Bone marrow aspirate smear.
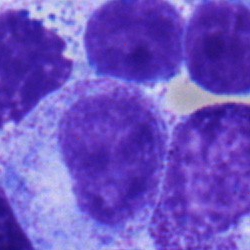

Specimen: bone marrow smear.
Cell: lymphocyte.
Lineage: lymphoid.